Pappenheim-stained. Brightfield microscopy, 40× oil immersion. Bone marrow aspirate smear — 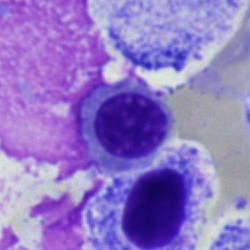

Classification = nucleated red blood cell.